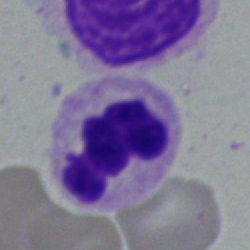

Cell type — polymorphonuclear neutrophil.